Bone marrow smear · 250×250.
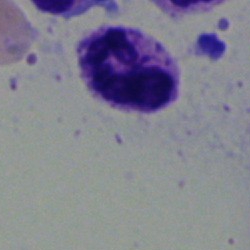

Morphological class = neutrophil (segmented).